Bone marrow smear — 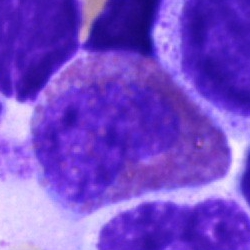
Q: Identify the cell.
A: An eosinophilic granulocyte.